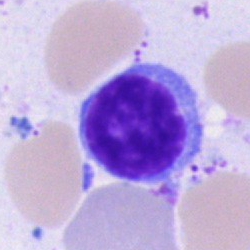

Bone marrow smear showing a lymphocyte.